Bone marrow aspirate smear.
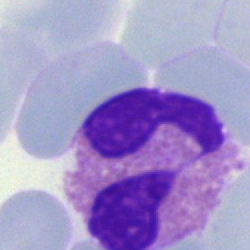
Q: What cell is this?
A: An eosinophil.